Bone marrow smear.
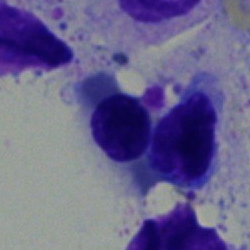Q: What is shown here?
A: Nucleated red cell.